Bone marrow aspirate smear:
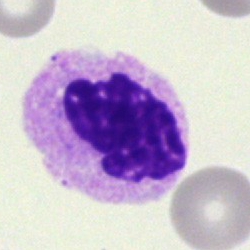

Impression — neutrophil (segmented).